Single-cell crop · bone marrow smear
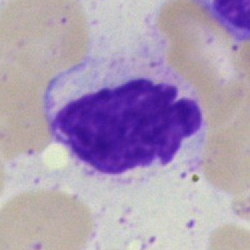

Showing an artifact.